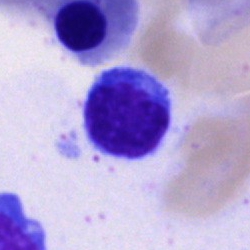 Morphological class: lymphocyte.